Bone marrow smear — 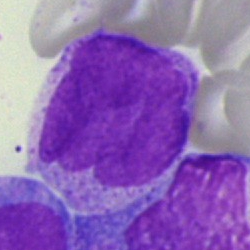Q: What type of cell is this?
A: Blast.